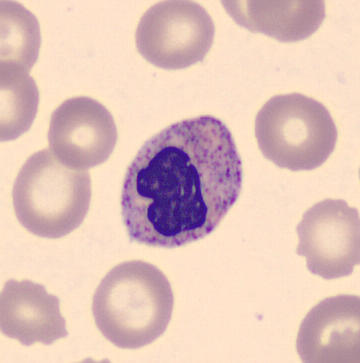
Acquisition: CellaVision DM96 digital cell image; peripheral blood smear. Q: What is the morphological classification of this cell?
A: It is a metamyelocyte.